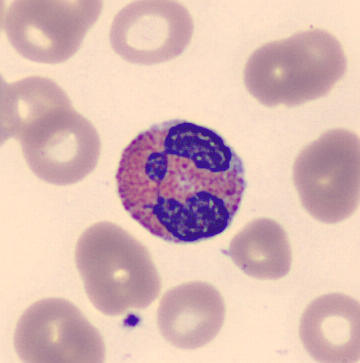 Q: What is shown here?
A: An eosinophilic granulocyte.